Brightfield microscopy, 40× oil immersion; bone marrow smear; single-cell crop — 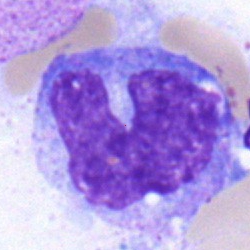

Morphology consistent with a monocyte.